Bone marrow smear
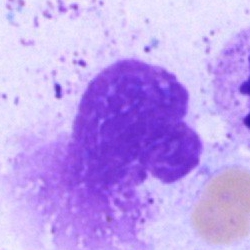 Q: What is shown here?
A: An artefact.